Field centered on one cell; peripheral blood film:
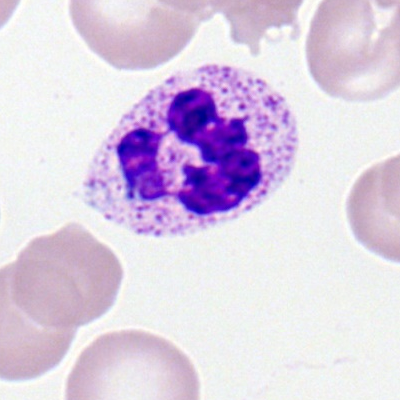

Showing a neutrophil (segmented).